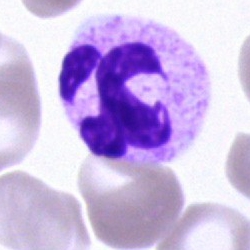 Morphology — neutrophil (segmented).